Bone marrow aspirate smear:
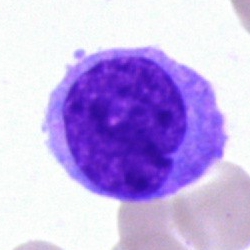
Morphology consistent with a monocyte.